Bone marrow smear
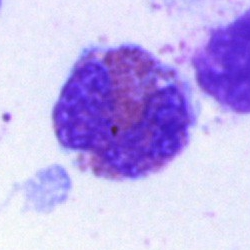Eosinophil.